250×250 px. Bone marrow smear: 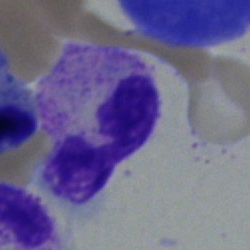Morphology → polymorphonuclear neutrophil.